Brightfield, 40× oil-immersion objective. Bone marrow aspirate smear:
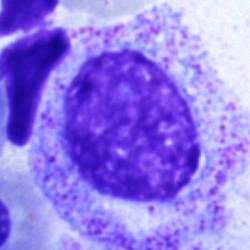

The classification is myelocyte.